Bone marrow smear; May-Grünwald-Giemsa/Pappenheim stain: 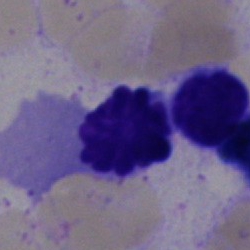

Nucleated red blood cell.